Peripheral blood film. Cropped around one cell
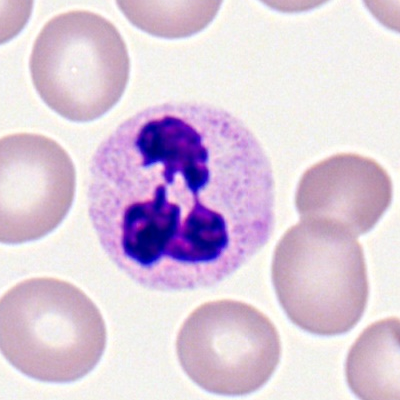

Q: What cell is this?
A: Neutrophil (segmented).